Bone marrow aspirate smear. 250×250:
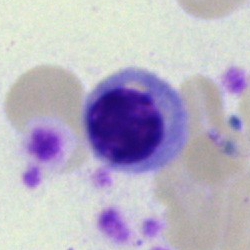
Specimen: bone marrow aspirate smear.
Cell type: normoblast.
Lineage: erythroid.